Bone marrow aspirate smear
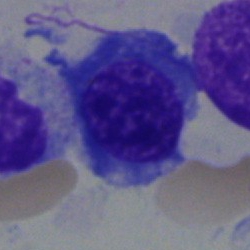
Morphological class: nucleated red blood cell.